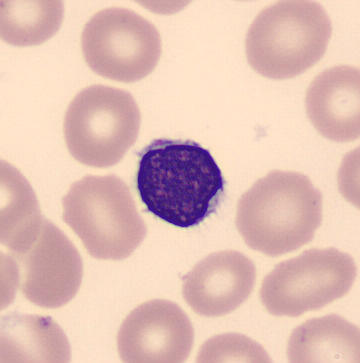

MGG stain; peripheral blood smear. Q: What type of cell is this?
A: It is a lymphocyte.